Bone marrow aspirate smear:
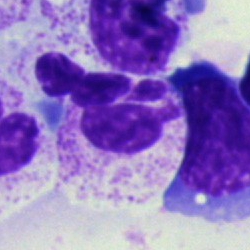
Morphology consistent with a neutrophil (segmented).